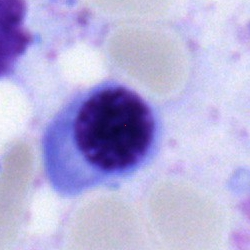Specimen: bone marrow aspirate smear.
Classification: nucleated red blood cell.
Lineage: erythroid.